Bone marrow aspirate smear. Single-cell crop. MGG-stained.
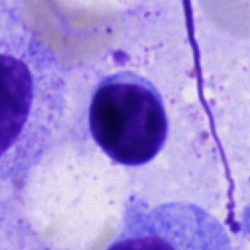

{"cell_type": "lymphocyte"}